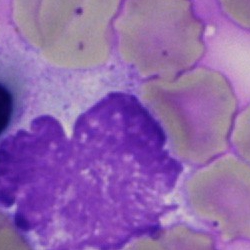

Q: What is shown here?
A: Artefact.